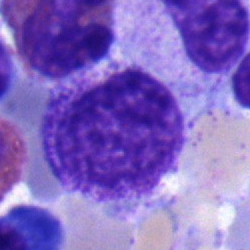A myelocyte.